Bone marrow aspirate smear
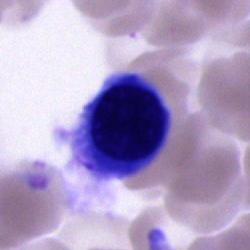 Cell = unidentifiable cell.